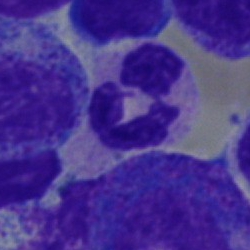 Cell at the center identified as a polymorphonuclear neutrophil.